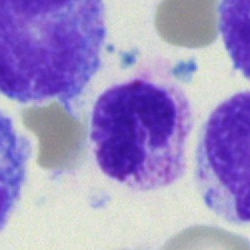The cell shown is a polymorphonuclear neutrophil.